Bone marrow smear — 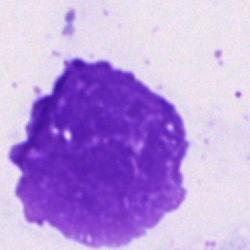
Q: What is shown here?
A: Artefact.